Bone marrow aspirate smear.
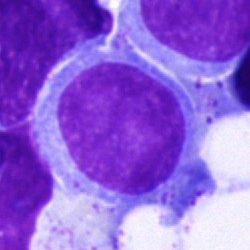Morphology consistent with a blast cell.